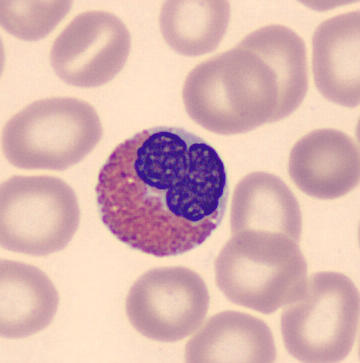 Cell: eosinophil. 360×363 · peripheral blood film.